Bone marrow aspirate smear · MGG-stained: 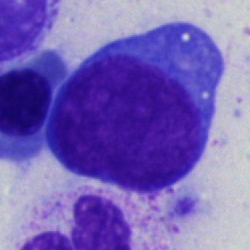
Q: What is the morphological classification of this cell?
A: It is a blast.